Brightfield microscopy, 40× oil immersion. Bone marrow smear — 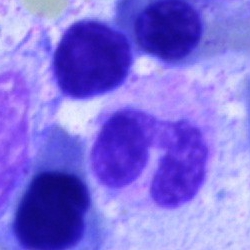Showing a band-form neutrophil.